250 by 250 pixels; bone marrow smear.
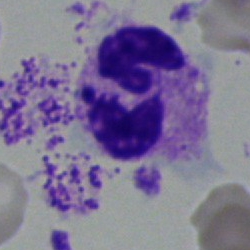

Q: What type of cell is this?
A: This is a segmented neutrophil.